Brightfield, 100× oil-immersion objective. Peripheral blood film
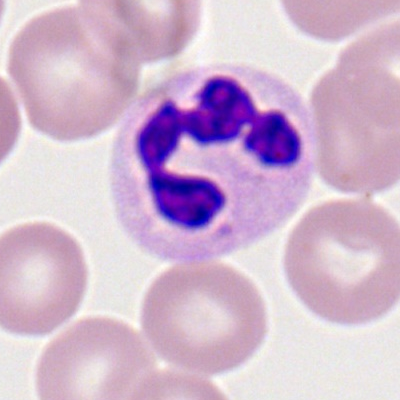Impression → polymorphonuclear neutrophil.